Bone marrow smear.
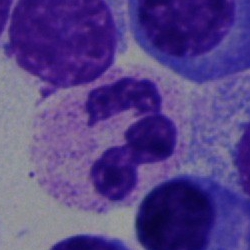
Q: What type of cell is this?
A: A segmented neutrophil.